Field centered on one cell · bone marrow smear · 40× oil immersion — 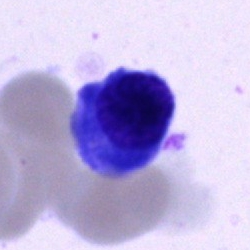 Classification — nucleated red cell.